Bone marrow smear:
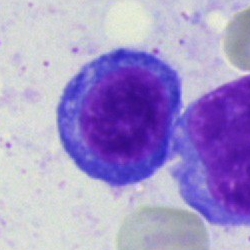
Plasmacyte.